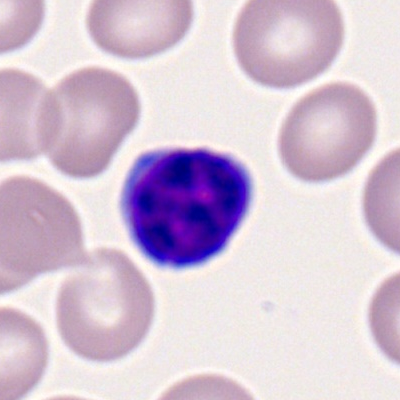Cell: lymphocyte.